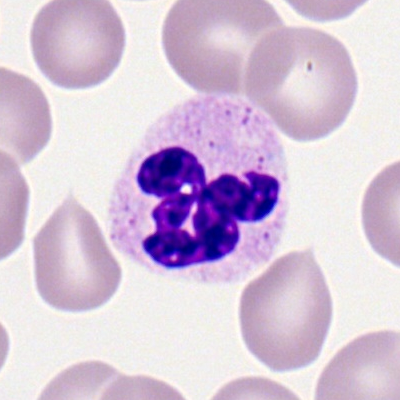 Classification: segmented neutrophil.